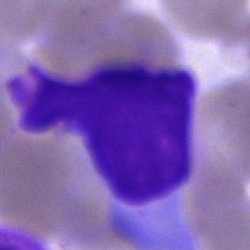

Q: Which cell type is shown here?
A: It is an unidentifiable cell.